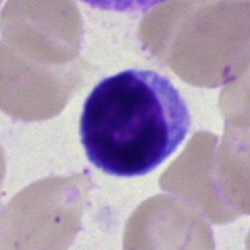
Single-cell crop from a bone marrow smear: lymphocyte.